MGG-stained. Bone marrow smear — 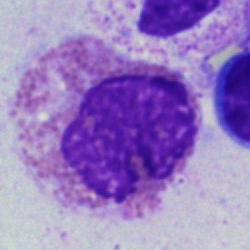
{"cell_type": "eosinophilic granulocyte"}